Single-cell crop · bone marrow aspirate smear — 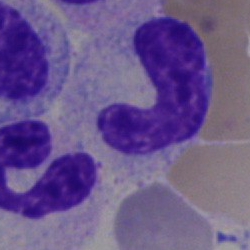

Morphology consistent with a neutrophil (band).